Bone marrow aspirate smear · single-cell crop:
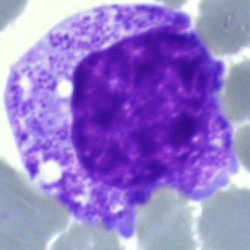

Showing a myelocyte.